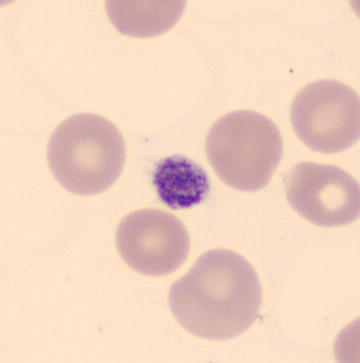
Image: Peripheral blood smear.

Cell type — platelet (thrombocyte).